Bone marrow aspirate smear
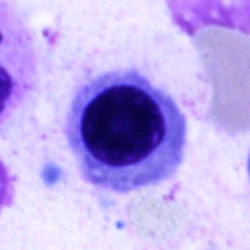

Q: What is the morphological classification of this cell?
A: This is a normoblast.